Bone marrow aspirate smear
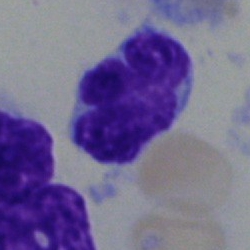 Specimen: bone marrow aspirate smear.
Cell: lymphocyte.
Lineage: lymphoid.